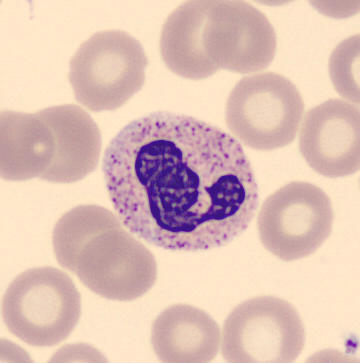 Peripheral blood film.
Segmented neutrophil.